250 by 250 pixels; bone marrow aspirate smear; 40× objective, oil immersion
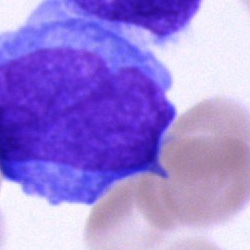

Morphology → blast cell.